Bone marrow aspirate smear; May-Grünwald-Giemsa/Pappenheim stain.
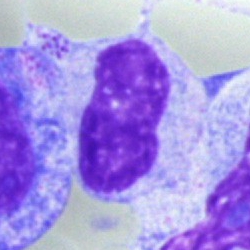
Morphology consistent with a metamyelocyte.